Bone marrow aspirate smear: 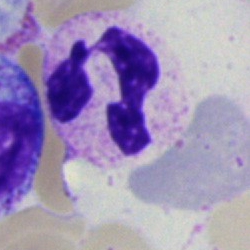This is a segmented neutrophil.